Bone marrow smear:
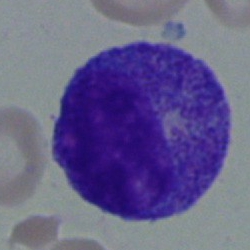The cell shown is a progranulocyte.